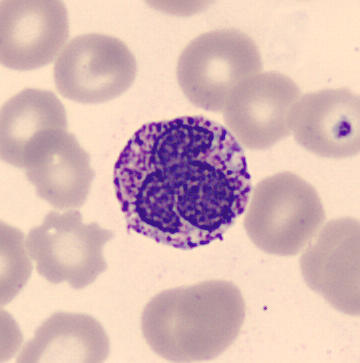Morphological class — basophil. Peripheral blood smear · CellaVision DM96.